Bone marrow smear. 250 by 250 pixels.
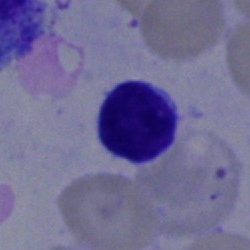

Q: What type of cell is this?
A: Lymphocyte.